40× oil immersion. Cropped around one cell. Bone marrow smear:
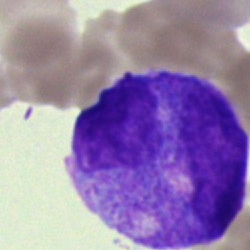

Impression → blast.